Bone marrow aspirate smear. Cell of interest centered in the field
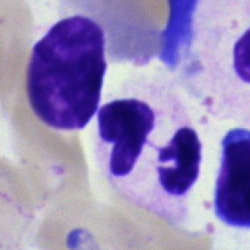

Cell at the center identified as a polymorphonuclear neutrophil.